Image size 250×250 · 40× objective, oil immersion · bone marrow aspirate smear — 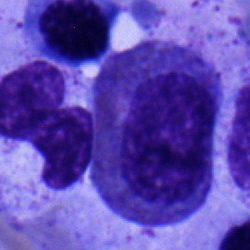

Showing an eosinophil.